Single-cell crop. Bone marrow aspirate smear — 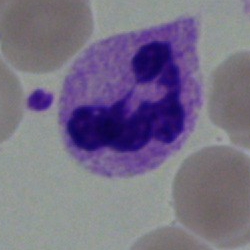
Cell type = segmented neutrophil.